Bone marrow smear — 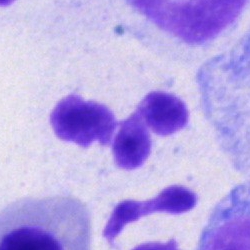
Q: Identify the cell.
A: Polymorphonuclear neutrophil.